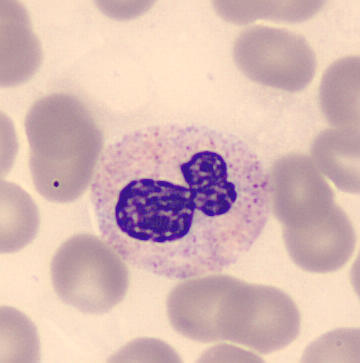

Classification — neutrophil (segmented).

Image: Peripheral blood film.